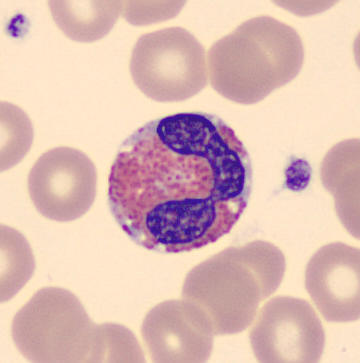
An eosinophilic granulocyte. Preparation: Peripheral blood smear.